Bone marrow smear · brightfield, 40× oil-immersion objective:
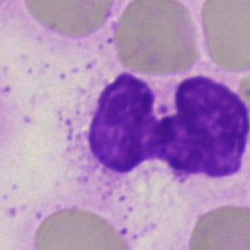 Q: What type of cell is this?
A: It is a polymorphonuclear neutrophil.